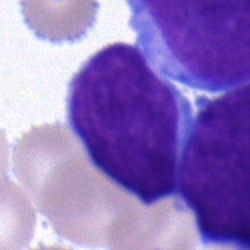 Blast.